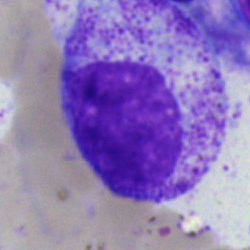Classification = myelocyte.